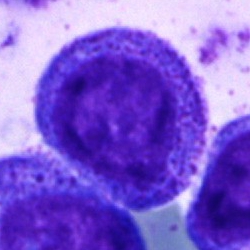The cell type is progranulocyte.